Bone marrow aspirate smear. May-Grünwald-Giemsa stain:
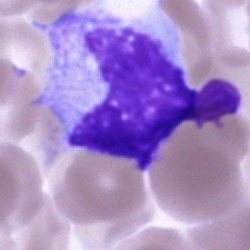Q: What is shown here?
A: It is an artefact.